Bone marrow smear.
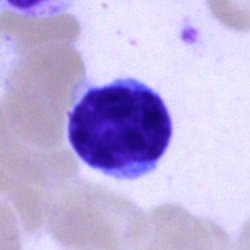
This is a plasma cell.